Field centered on one cell. Bone marrow smear. May-Grünwald-Giemsa stain:
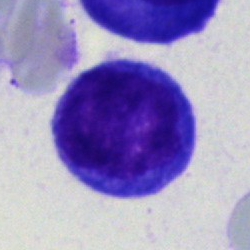
Specimen: bone marrow aspirate smear.
Classification: lymphocyte.
Lineage: lymphoid.